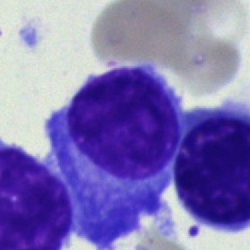Bone marrow smear showing a plasmacyte.